Bone marrow aspirate smear: 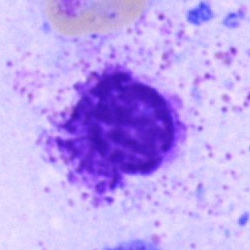Artifact.